Bone marrow smear:
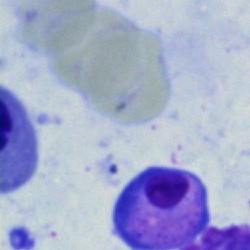 An artefact.